Cell of interest centered in the field. Image size 250×250. Bone marrow smear.
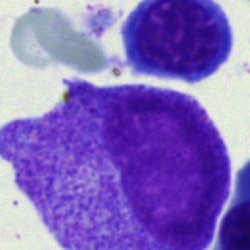
Progranulocyte.